Bone marrow aspirate smear: 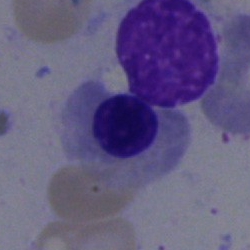
{"cell_type": "nucleated red cell", "lineage": "erythroid"}